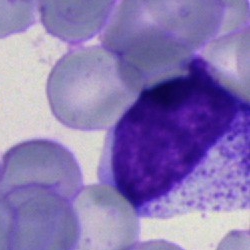{"cell_type": "myelocyte", "lineage": "myeloid"}